Peripheral blood film · CellaVision DM96.
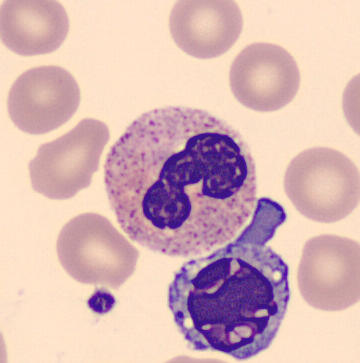 Showing a neutrophil (segmented).